Bone marrow smear.
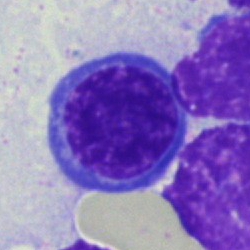 Cell = erythroblast.